Bone marrow smear
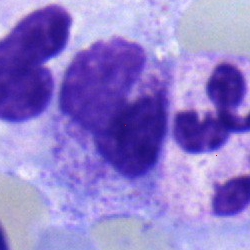 Morphological class — band neutrophil.